Bone marrow aspirate smear:
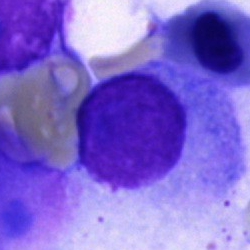
The cell type is plasmacyte.